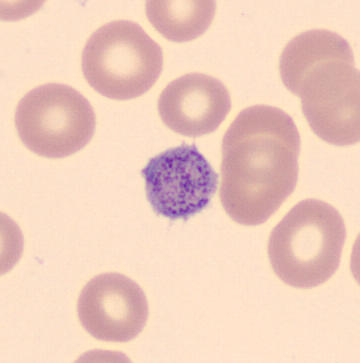 A platelet on a peripheral blood smear.